Bone marrow aspirate smear:
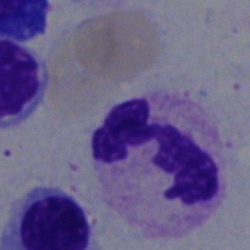

This is a neutrophil (segmented).